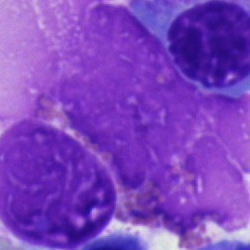Impression → artefact.